Bone marrow smear.
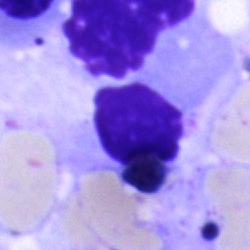

The cell shown is an artifact.